Brightfield microscopy, 40× oil immersion; MGG-stained; bone marrow smear:
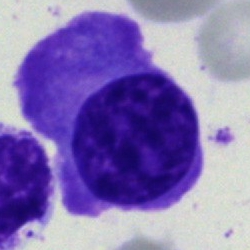A plasma cell.